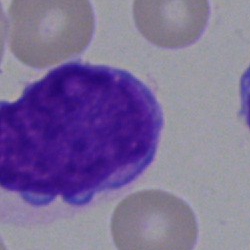
Single-cell crop from a bone marrow smear: blast.